Bone marrow aspirate smear — 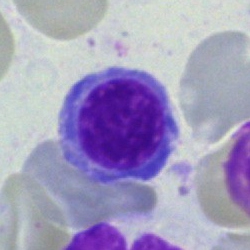

Q: What cell is this?
A: It is a nucleated red cell.